Bone marrow smear
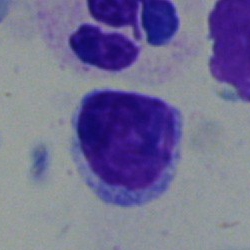

Cell type: lymphocyte.